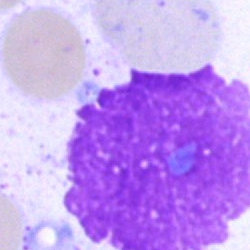

Morphology consistent with an artifact.